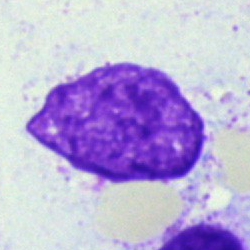An artefact on a bone marrow smear.